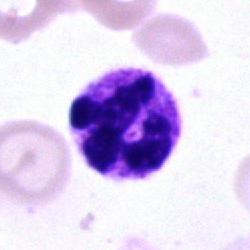 Cell: neutrophil (segmented).